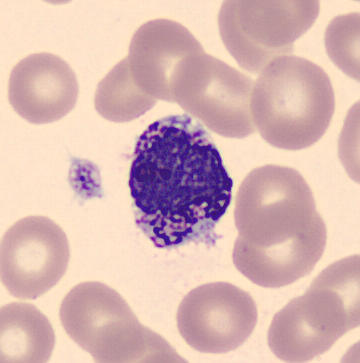
Specimen: peripheral blood smear.
Cell: basophil.